Bone marrow smear · 40× oil immersion:
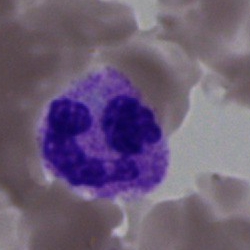 Cell — neutrophil (segmented).